Bone marrow smear — 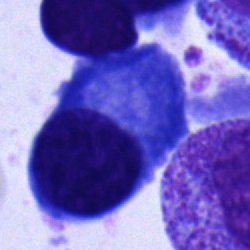

Q: What type of cell is this?
A: Plasmacyte.